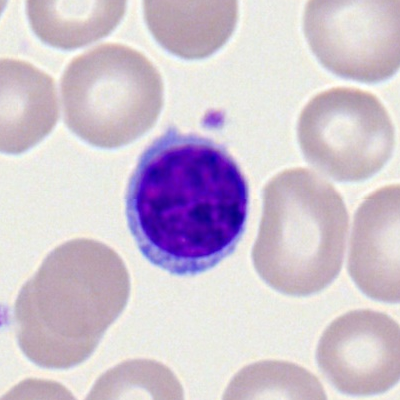
Morphological class — lymphocyte.